Single-cell crop · 250×250 px · bone marrow aspirate smear.
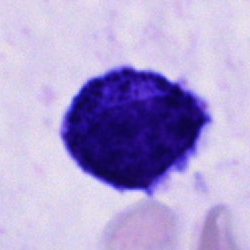 Impression → unidentifiable cell.